Bone marrow aspirate smear; Pappenheim-stained
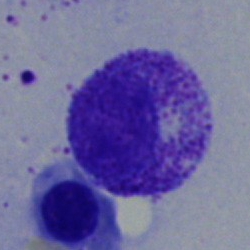 Showing a myelocyte.